Bone marrow aspirate smear — 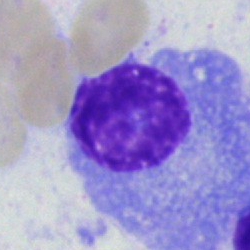 Cell type: plasma cell.